Pappenheim-stained. Bone marrow aspirate smear.
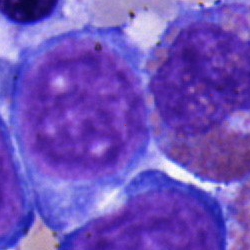
Impression → pronormoblast.